Bone marrow smear.
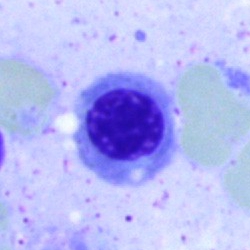
Morphological class — erythroblast.